Cell of interest centered in the field · brightfield microscopy, 40× oil immersion · bone marrow smear
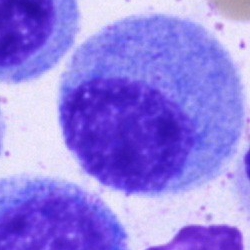 Specimen: bone marrow smear.
Classification: promyelocyte.
Lineage: myeloid.